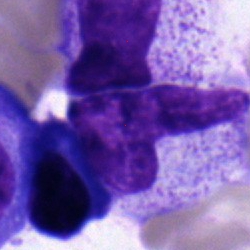
Q: What type of cell is this?
A: It is a metamyelocyte.